40× objective, oil immersion · bone marrow smear · cell of interest centered in the field: 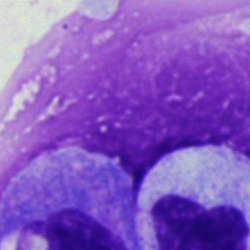 The cell type is artifact.